Bone marrow aspirate smear:
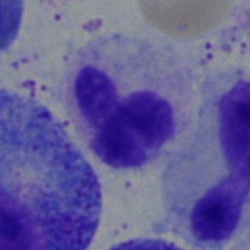
Q: Which cell type is shown here?
A: Band neutrophil.